Bone marrow smear
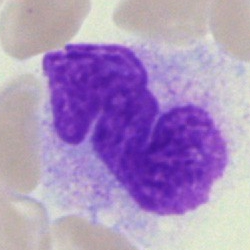

Classification — artefact.